Bone marrow aspirate smear: 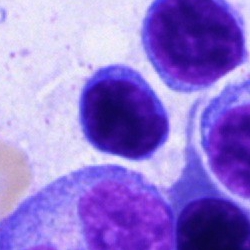 Cell — lymphocyte.